Bone marrow aspirate smear · May-Grünwald-Giemsa stain: 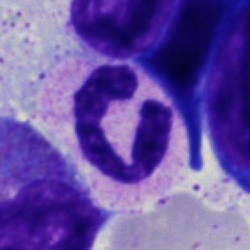
The classification is polymorphonuclear neutrophil.